Bone marrow smear · May-Grünwald-Giemsa/Pappenheim stain:
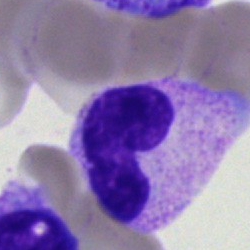Morphology consistent with a band neutrophil.